Bone marrow smear
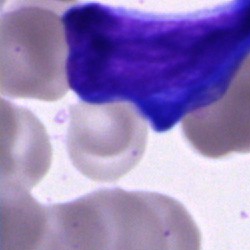Cell at the center identified as a pronormoblast.